Field centered on one cell · Romanowsky-stained · peripheral blood film: 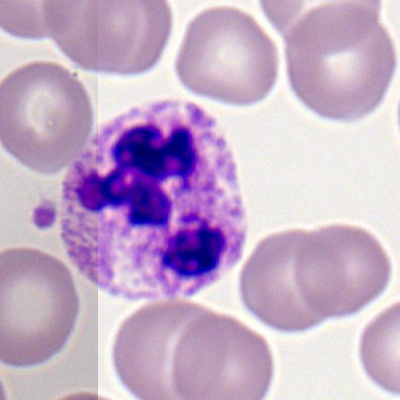
Cell type: neutrophil (segmented).